Bone marrow smear.
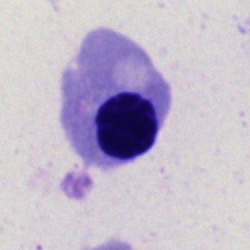

Q: Identify the cell.
A: It is an erythroblast.